Bone marrow aspirate smear:
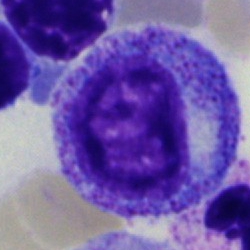
The morphological class is progranulocyte.